Peripheral blood film · 100× oil immersion, 14.14 px/µm
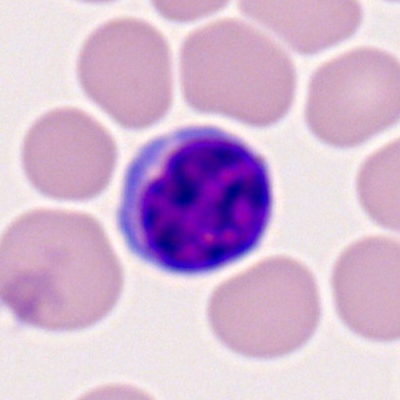

The classification is lymphocyte.